250×250 · bone marrow smear:
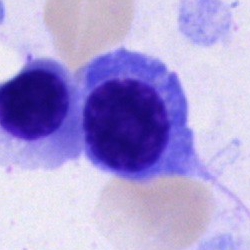 Q: Identify the cell.
A: Nucleated red cell.